Bone marrow aspirate smear.
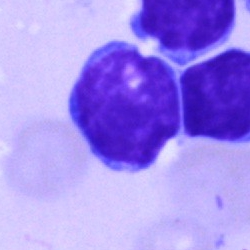
Specimen: bone marrow aspirate smear.
Cell: lymphocyte.
Lineage: lymphoid.